Bone marrow aspirate smear — 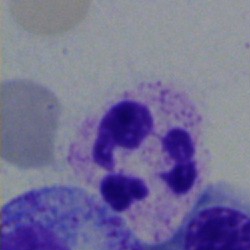 Q: What is the morphological classification of this cell?
A: A neutrophil (segmented).